Bone marrow smear · May-Grünwald-Giemsa/Pappenheim stain · 40× objective, oil immersion: 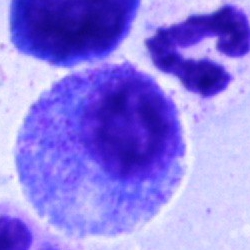
Morphology consistent with a promyelocyte.